Bone marrow aspirate smear.
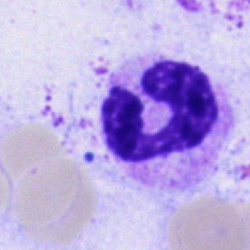 Cell type = band-form neutrophil.